Peripheral blood film:
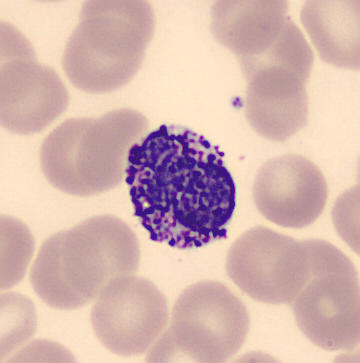 Q: What is shown here?
A: Basophil.